Bone marrow smear — 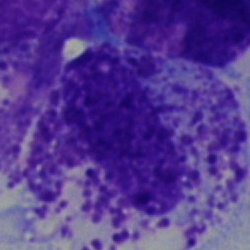

Specimen: bone marrow smear.
Cell type: other cell type.